Field centered on one cell; MGG-stained; bone marrow aspirate smear: 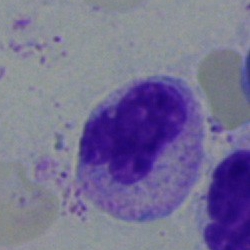
The classification is polymorphonuclear neutrophil.